Bone marrow aspirate smear — 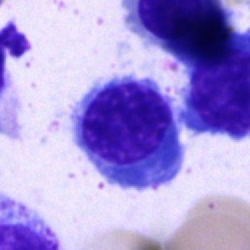

Q: Which cell type is shown here?
A: This is a normoblast.